Bone marrow smear · 250×250.
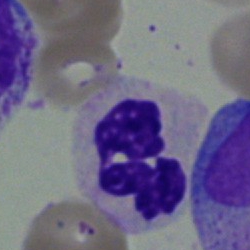 Impression — polymorphonuclear neutrophil.